May-Grünwald-Giemsa/Pappenheim stain. Bone marrow smear
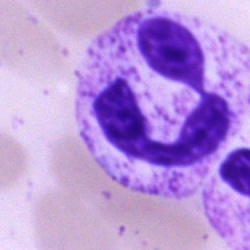Classification = neutrophil (segmented).